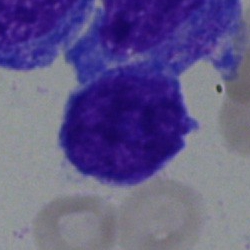Morphological class: blast.